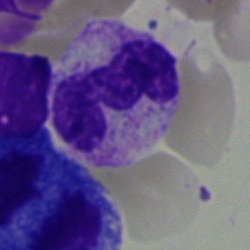

Cell type — neutrophil (band).